Bone marrow aspirate smear: 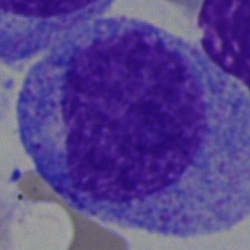Q: What is shown here?
A: Progranulocyte.